Bone marrow smear · image size 250×250 · May-Grünwald-Giemsa stain:
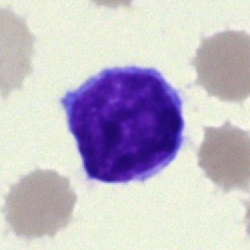
Cell type — lymphocyte.